Bone marrow aspirate smear; 40× oil immersion
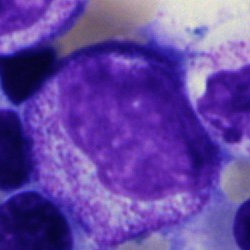
The classification is myelocyte.